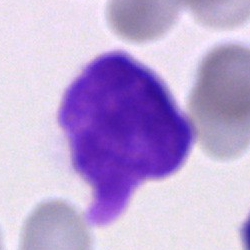

Classification = artefact.